250 by 250 pixels; 40× objective, oil immersion; bone marrow aspirate smear
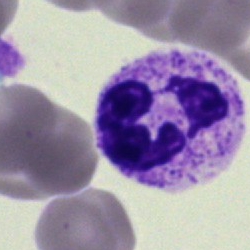Morphology consistent with a neutrophil (segmented).